Bone marrow aspirate smear; May-Grünwald-Giemsa/Pappenheim stain: 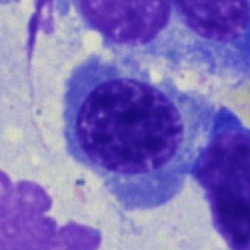 Classification — nucleated red blood cell.